Cell of interest centered in the field · bone marrow aspirate smear — 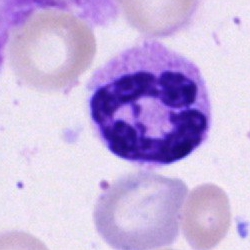 A neutrophil (segmented).